Bone marrow smear; single-cell crop:
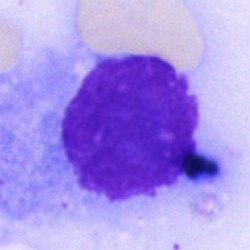
Showing an artifact.